MGG-stained. Bone marrow aspirate smear. Brightfield, 40× oil-immersion objective
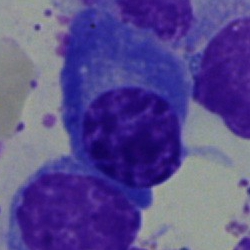

A plasma cell.